Bone marrow smear: 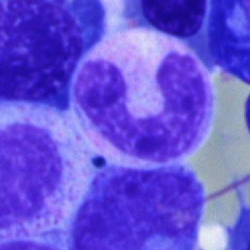Cell — band neutrophil.